Bone marrow smear. 250×250:
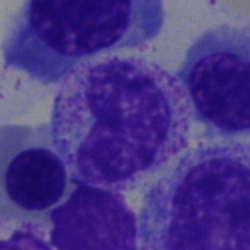 {"cell_type": "metamyelocyte"}